Bone marrow aspirate smear · Pappenheim-stained · 40× oil immersion:
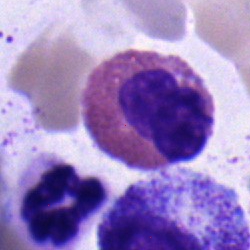

Classification = eosinophilic granulocyte.